Bone marrow smear. MGG-stained — 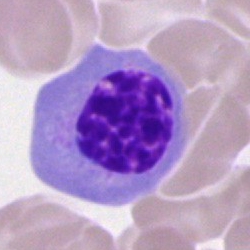
Cell = erythroblast.